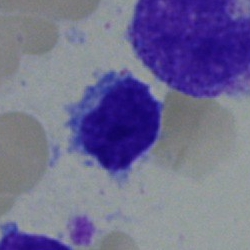The cell shown is a lymphocyte.